Bone marrow aspirate smear.
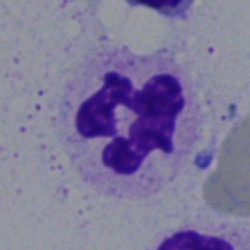

Neutrophil (segmented).